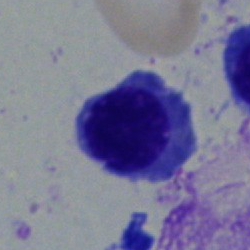

This is an erythroblast.